40× objective, oil immersion. Bone marrow aspirate smear:
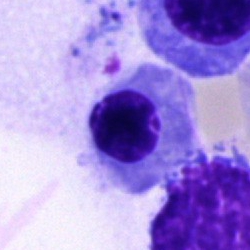 The morphological class is nucleated red blood cell.